Peripheral blood smear.
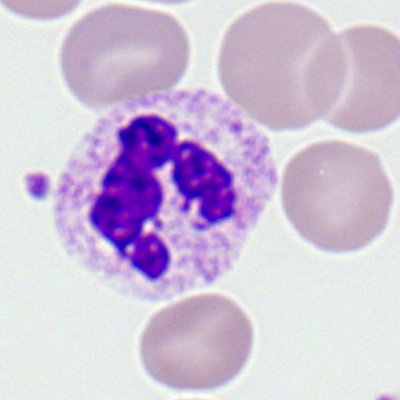 Impression → neutrophil (segmented).